Bone marrow aspirate smear.
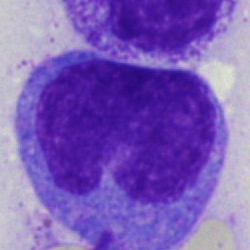

Monocyte.